Peripheral blood smear:
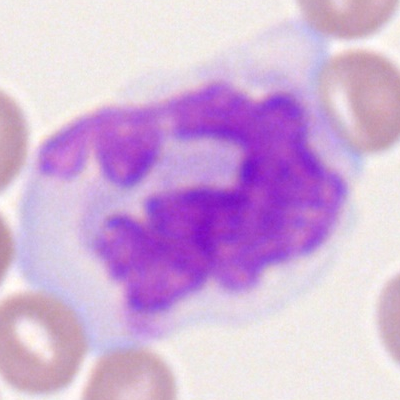Monocyte.